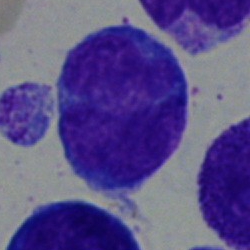
Bone marrow aspirate smear, cell at the center — blast cell.